Bone marrow aspirate smear — 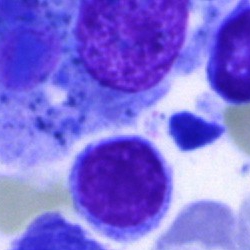 The cell is lymphocyte.